Bone marrow aspirate smear:
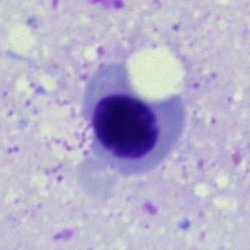

Specimen: bone marrow smear.
Cell: nucleated red cell.
Lineage: erythroid.